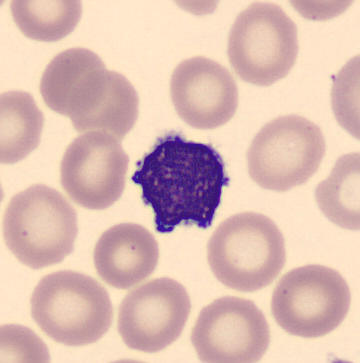Image: Peripheral blood smear.
Cell = lymphocyte.